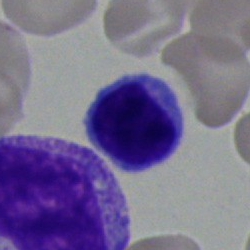
Q: What is shown here?
A: This is a lymphocyte.